Bone marrow aspirate smear.
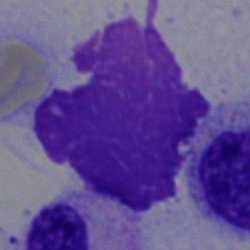 An artefact.